Peripheral blood film.
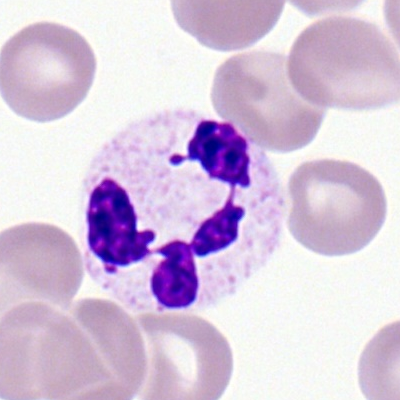
This is a neutrophil (segmented).